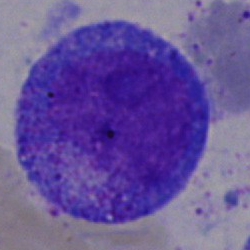 A promyelocyte.